Bone marrow aspirate smear
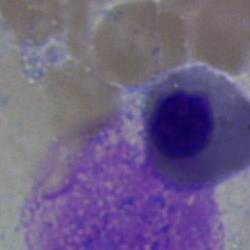Specimen: bone marrow aspirate smear.
Cell: nucleated red blood cell.